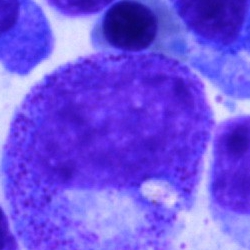Cell at the center identified as a progranulocyte.